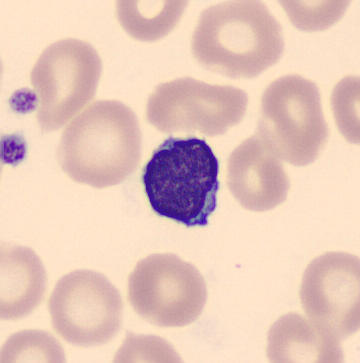

Morphology consistent with a lymphocyte.